Bone marrow smear
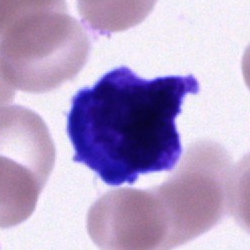 Morphology — unidentifiable cell.